Bone marrow smear. May-Grünwald-Giemsa/Pappenheim stain — 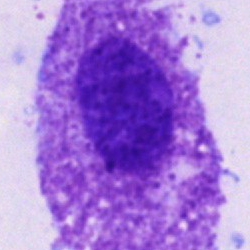 Showing an other cell.